Bone marrow aspirate smear:
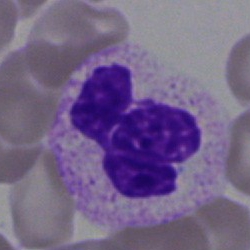

The classification is segmented neutrophil.